Brightfield, 40× oil-immersion objective. Bone marrow smear. Cell of interest centered in the field
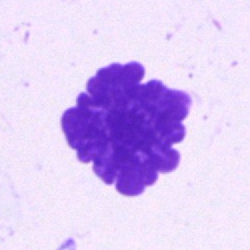 Specimen: bone marrow aspirate smear.
Classification: artefact.